Romanowsky-stained; peripheral blood film.
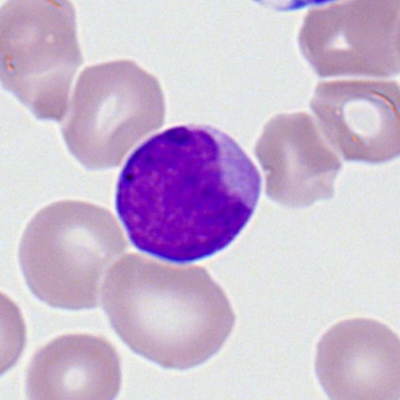

The cell shown is a myeloid blast.